Single-cell crop · bone marrow smear:
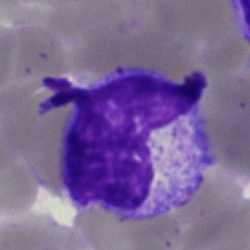 This is a metamyelocyte.